Bone marrow smear: 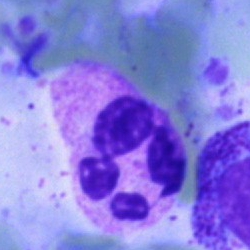Morphological class — neutrophil (segmented).